Bone marrow smear; 250×250; brightfield, 40× oil-immersion objective: 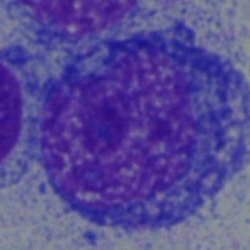 Cell — blast.